Bone marrow smear:
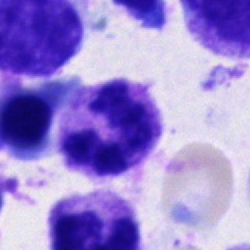 The cell shown is a polymorphonuclear neutrophil.